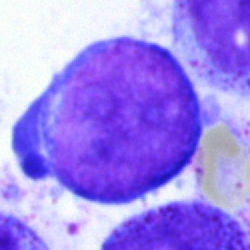{"cell_type": "proerythroblast", "lineage": "erythroid"}